M8 digital microscope (Precipoint), 100× oil immersion · peripheral blood film
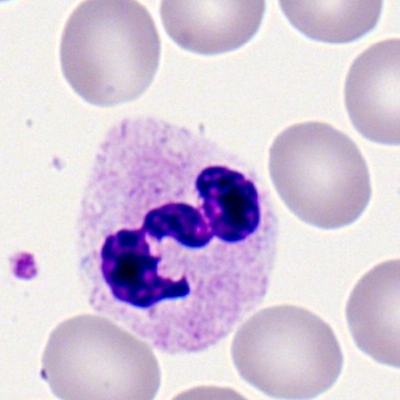 Q: What type of cell is this?
A: A polymorphonuclear neutrophil.